Bone marrow aspirate smear — 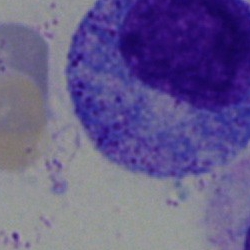
Cell — progranulocyte.